Bone marrow aspirate smear:
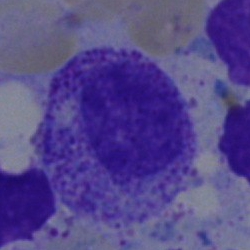Morphology consistent with a myelocyte.